Bone marrow smear · 250 by 250 pixels · 40× oil immersion
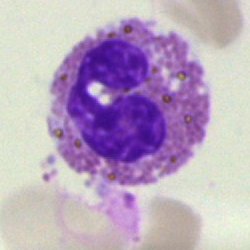Showing an eosinophilic granulocyte.